Bone marrow smear:
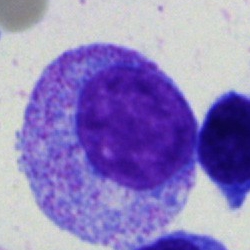The cell type is pronormoblast.